Bone marrow smear — 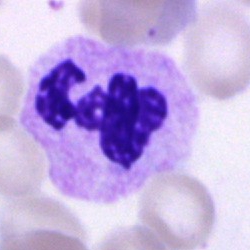

This is a segmented neutrophil.